Bone marrow smear:
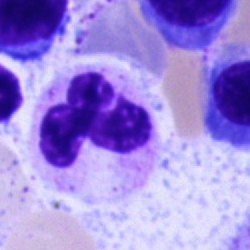 Q: What type of cell is this?
A: It is a lymphocyte.